May-Grünwald-Giemsa/Pappenheim stain · bone marrow aspirate smear
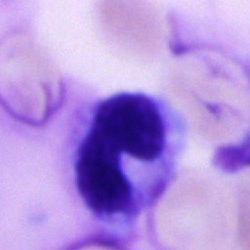 Morphology consistent with a band neutrophil.